Peripheral blood smear: 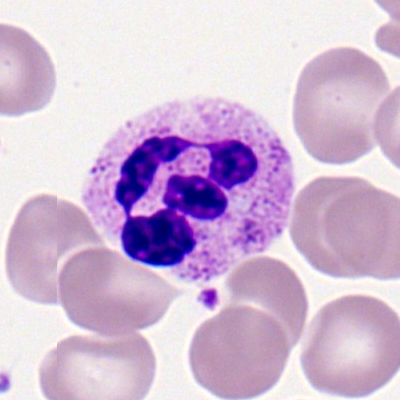Cell type — polymorphonuclear neutrophil.